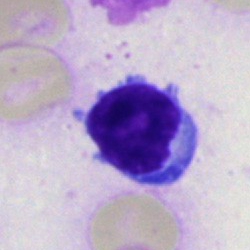

Specimen: bone marrow smear.
Classification: lymphocyte.